Bone marrow smear; 250 by 250 pixels — 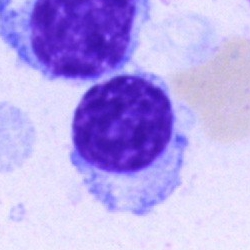
Showing a lymphocyte.